Bone marrow smear; image size 250×250:
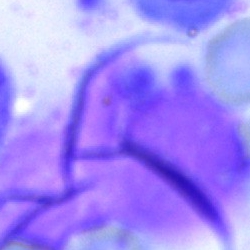
An artefact.